40× oil immersion · Pappenheim-stained · bone marrow aspirate smear:
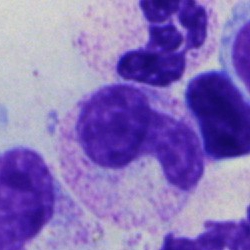

Band-form neutrophil.